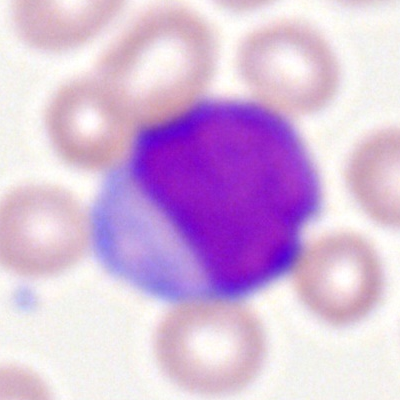

The classification is myeloid blast.